Bone marrow smear.
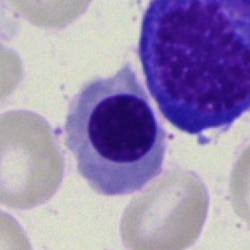
Morphology consistent with a normoblast.